Pappenheim-stained · bone marrow aspirate smear: 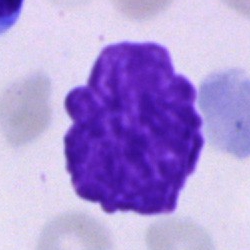Specimen: bone marrow smear.
Morphological class: artifact.